Bone marrow smear:
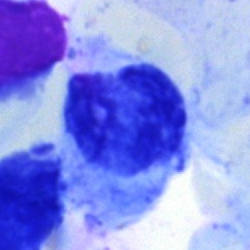 Morphological class — artifact.